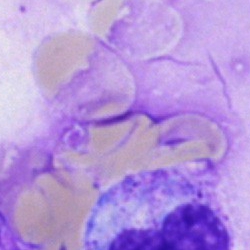{"cell_type": "artifact"}